Bone marrow smear.
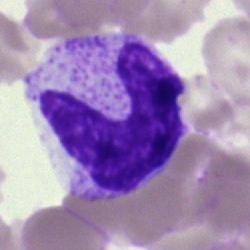Classification = stab cell.